Bone marrow smear. May-Grünwald-Giemsa stain:
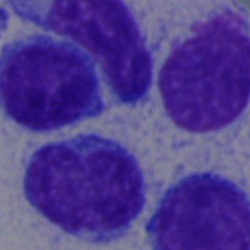 Morphology — lymphocyte.